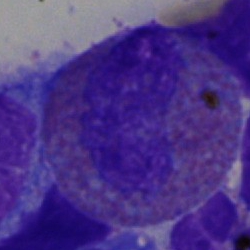
Bone marrow aspirate smear, cell at the center — eosinophil.